Bone marrow smear. 40× objective, oil immersion: 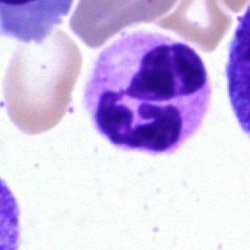 Impression → polymorphonuclear neutrophil.